Bone marrow smear
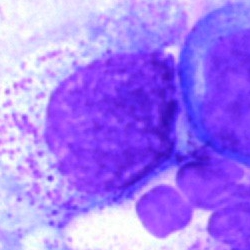This is a myelocyte.